Bone marrow smear:
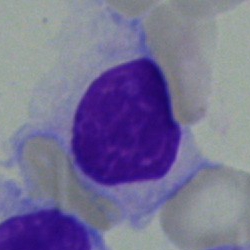 Cell at the center identified as a lymphocyte.